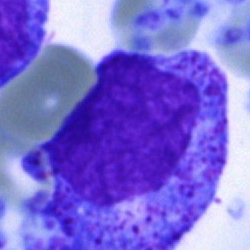 {"cell_type": "promyelocyte"}